Bone marrow smear — 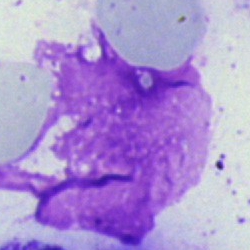 Impression — artifact.